Bone marrow smear — 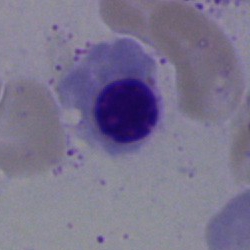 This is an erythroblast.